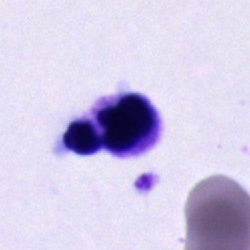Classification = unidentifiable cell.